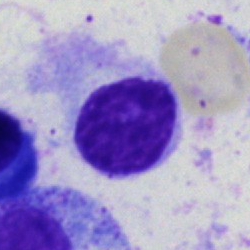 Classification — lymphocyte.